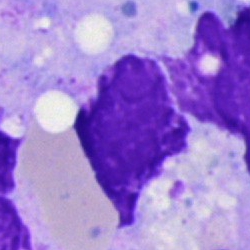 Q: What is shown here?
A: Artifact.